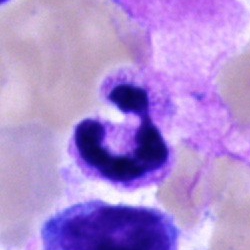

Morphological class — neutrophil (segmented).